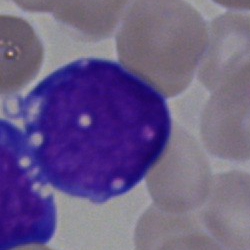

Q: What type of cell is this?
A: It is a blast cell.